Bone marrow aspirate smear — 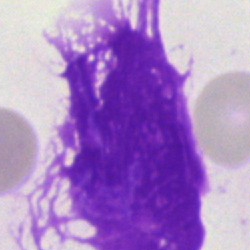This is an artifact.